Bone marrow smear; cropped around one cell — 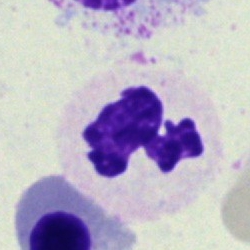 Q: What is the morphological classification of this cell?
A: This is a polymorphonuclear neutrophil.